Single-cell crop. Peripheral blood smear — 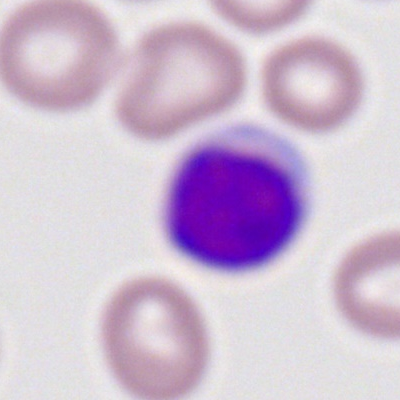Morphological class — lymphocyte.